Peripheral blood smear. 400×400 — 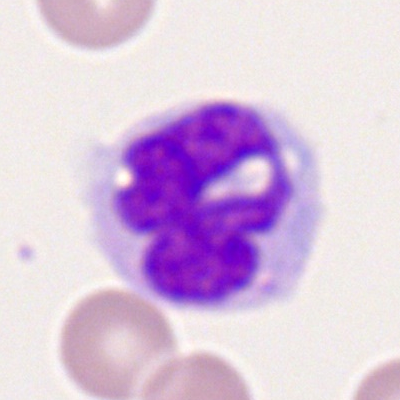
Morphology consistent with a monocyte.